Bone marrow aspirate smear.
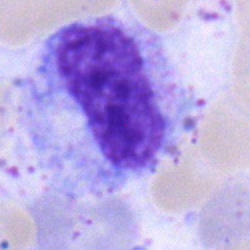Specimen: bone marrow aspirate smear.
Morphological class: metamyelocyte.